Bone marrow aspirate smear:
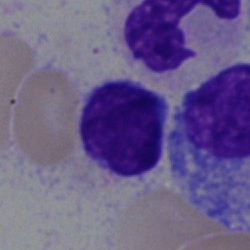

Q: Identify the cell.
A: This is a lymphocyte.